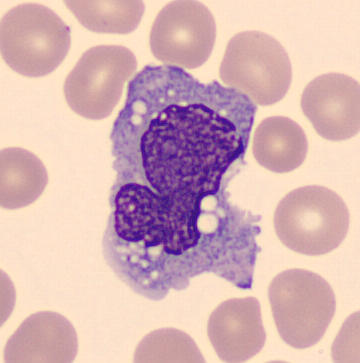Acquisition: Peripheral blood film.

Showing a monocyte.